250×250. Bone marrow aspirate smear.
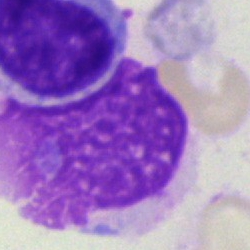 Cell type = artifact.